Bone marrow aspirate smear · 250 by 250 pixels:
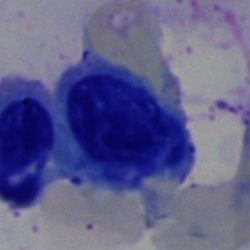 Cell at the center identified as an artefact.